Bone marrow smear; 250 by 250 pixels: 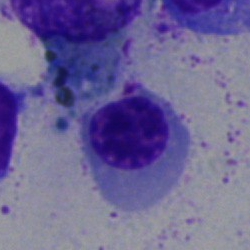
Morphological class: erythroblast.